Bone marrow aspirate smear: 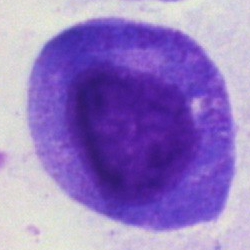
Morphological class: myelocyte.